Peripheral blood film; 100× oil immersion, 14.14 px/µm:
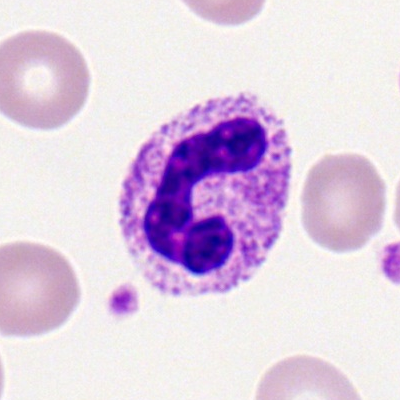
Q: What is the morphological classification of this cell?
A: A neutrophil (band).